Bone marrow aspirate smear; 40× objective, oil immersion.
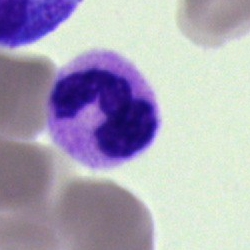
This is a neutrophil (segmented).